May-Grünwald-Giemsa/Pappenheim stain; bone marrow smear — 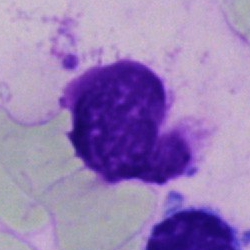 Q: What is shown here?
A: Artifact.